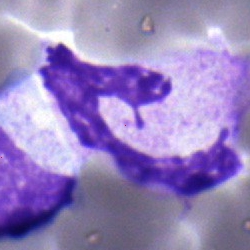Impression → neutrophil (segmented).